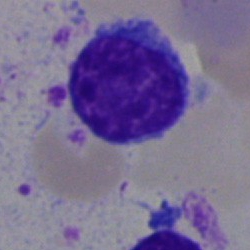
Q: Which cell type is shown here?
A: Lymphocyte.